Bone marrow smear.
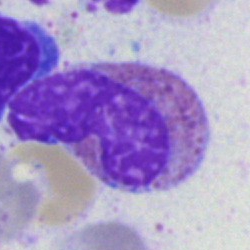The morphological class is eosinophil.